Bone marrow aspirate smear: 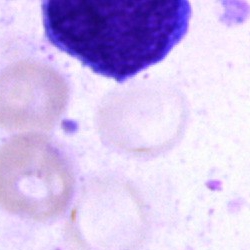

Cell: artifact.